Bone marrow smear — 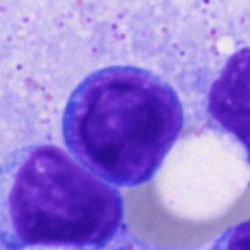

Cell: lymphocyte.